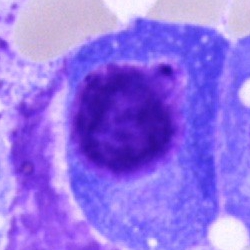
A plasma cell.